Peripheral blood smear. 100× oil immersion.
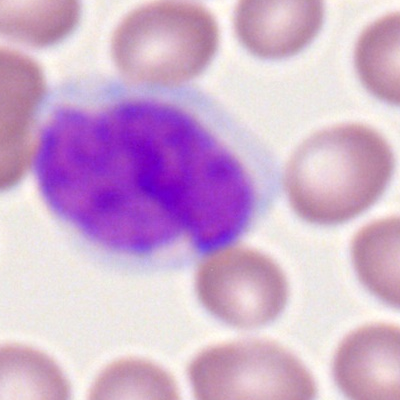Specimen: peripheral blood film.
Morphological class: monocyte.
Lineage: myeloid.